Bone marrow aspirate smear:
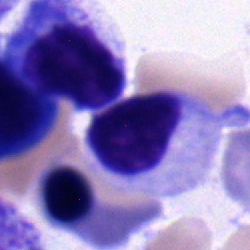
The cell type is myelocyte.